Bone marrow smear:
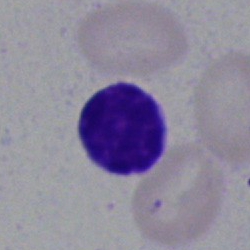

This is a lymphocyte.